Peripheral blood smear:
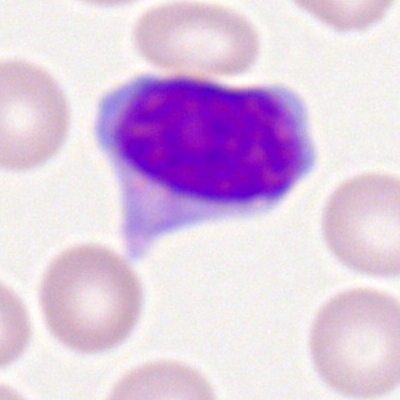Typical lymphocyte.